Bone marrow aspirate smear:
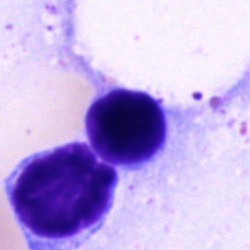Q: What is the morphological classification of this cell?
A: Lymphocyte.